Image size 250×250; bone marrow smear:
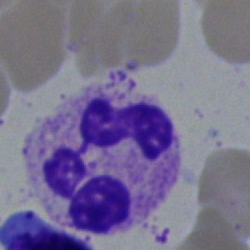Classification = segmented neutrophil.